Bone marrow smear
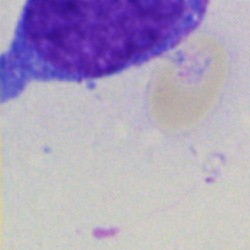 The morphological class is artifact.